Bone marrow aspirate smear; single-cell crop: 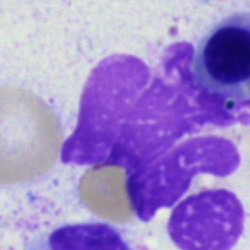Impression — artifact.